Bone marrow smear · image size 250×250 · MGG-stained — 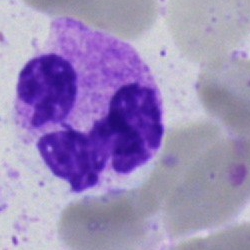 Specimen: bone marrow aspirate smear.
Morphological class: polymorphonuclear neutrophil.
Lineage: myeloid.